Peripheral blood film; single-cell crop; 100× oil immersion, 14.14 px/µm.
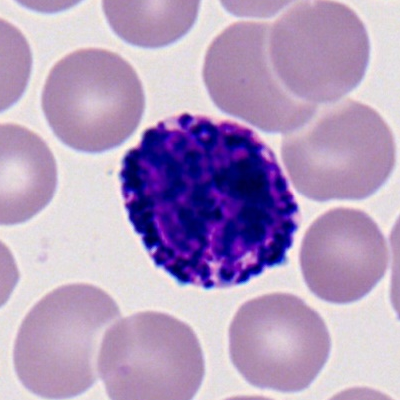 Classification — basophil.